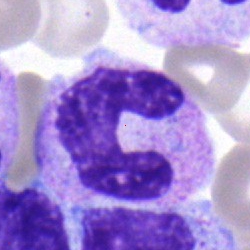

{"cell_type": "stab cell"}